Bone marrow smear.
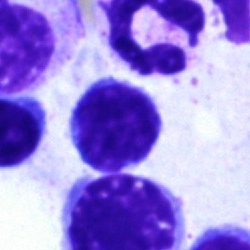

Lymphocyte.